Bone marrow smear:
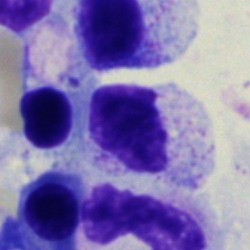

Specimen: bone marrow smear.
Classification: myelocyte.
Lineage: myeloid.